Bone marrow smear · 250×250 px · May-Grünwald-Giemsa/Pappenheim stain
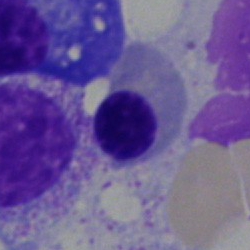Morphological class: nucleated red blood cell.